Bone marrow smear · cell of interest centered in the field · 250×250 px.
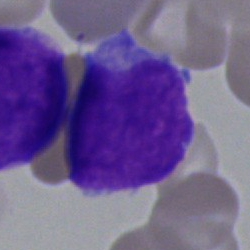
Morphological class — blast.